Bone marrow aspirate smear:
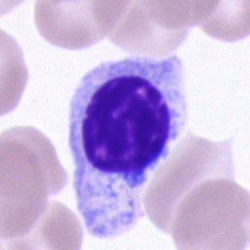

Specimen: bone marrow smear.
Cell type: unidentifiable cell.